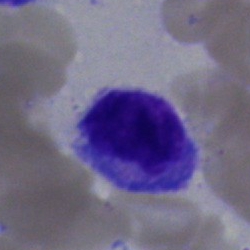 Specimen: bone marrow smear.
Morphological class: lymphocyte.
Lineage: lymphoid.